Bone marrow smear; single-cell crop; 40× oil immersion:
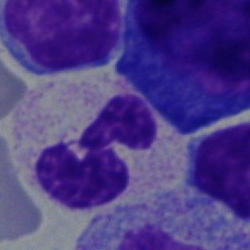Q: Identify the cell.
A: This is a segmented neutrophil.